Bone marrow smear:
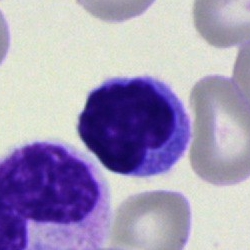

Specimen: bone marrow aspirate smear.
Cell type: lymphocyte.